Brightfield microscopy, 40× oil immersion · bone marrow aspirate smear — 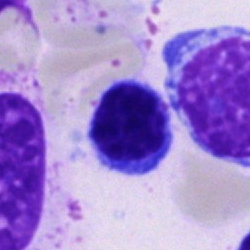

The cell shown is a lymphocyte.